Bone marrow aspirate smear
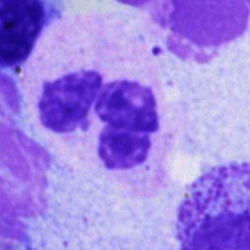 Cell = polymorphonuclear neutrophil.